Peripheral blood smear — 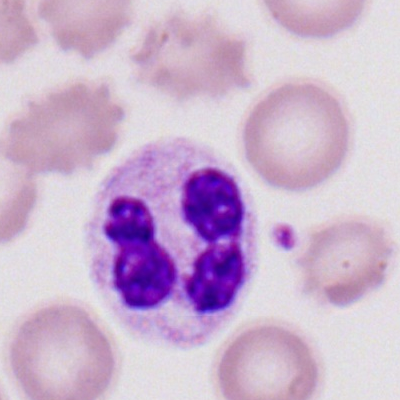Specimen: peripheral blood film.
Morphological class: neutrophil (segmented).
Lineage: myeloid.